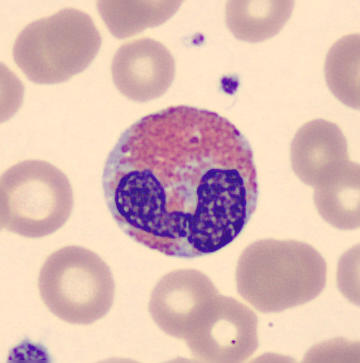
An eosinophil.
Image size 360×363; field centered on one cell; peripheral blood smear.